Bone marrow aspirate smear.
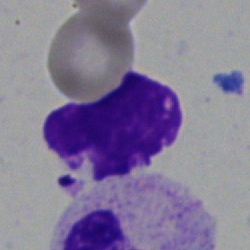
Morphology → artifact.